Bone marrow aspirate smear; cropped around one cell — 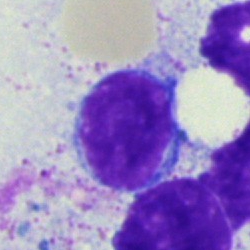

Morphology consistent with a lymphocyte.